MGG-stained. Bone marrow smear.
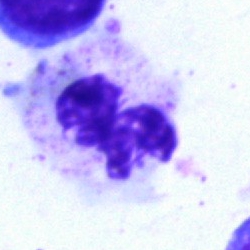

Morphology → neutrophil (segmented).